Bone marrow aspirate smear; brightfield, 40× oil-immersion objective: 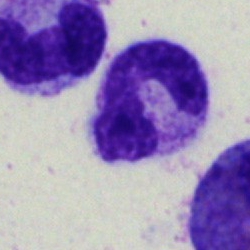
Morphology → stab cell.